Bone marrow smear
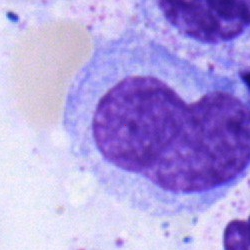 Monocyte.